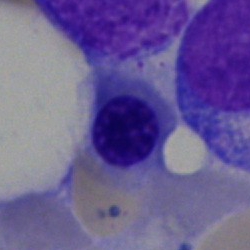
Q: What is shown here?
A: This is an erythroblast.